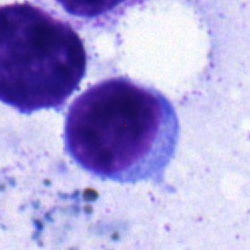 This is a lymphocyte.